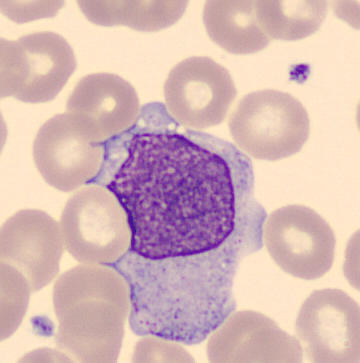

Morphology — monocyte.